Bone marrow smear
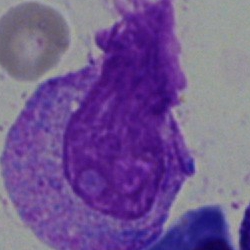Morphological class = blast.